Peripheral blood film
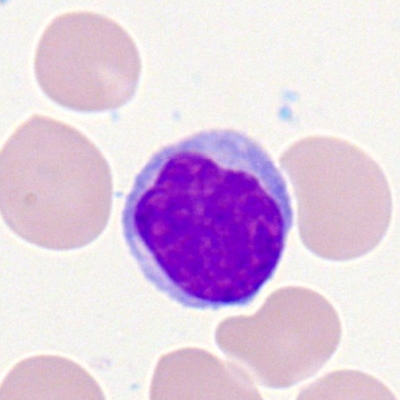

Cell type = typical lymphocyte.